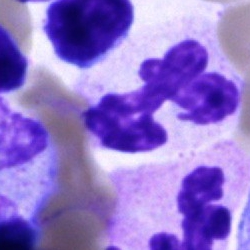
Specimen: bone marrow aspirate smear.
Morphological class: neutrophil (segmented).
Lineage: myeloid.